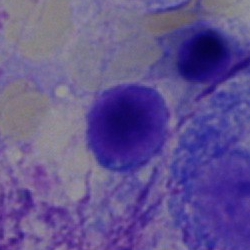Specimen: bone marrow smear.
Morphological class: lymphocyte.